Field centered on one cell · bone marrow smear — 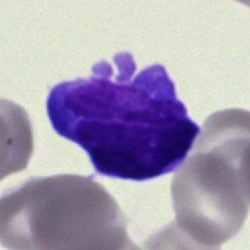 Cell type = blast.